Bone marrow smear; cropped around one cell:
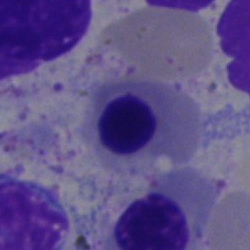 Classification — nucleated red blood cell.